Bone marrow aspirate smear.
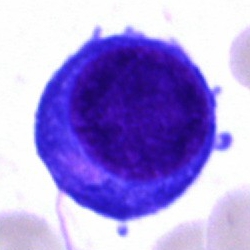 Q: What is the morphological classification of this cell?
A: It is a plasma cell.